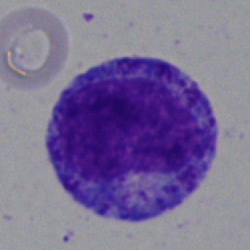

{"cell_type": "promyelocyte", "lineage": "myeloid"}